Bone marrow smear
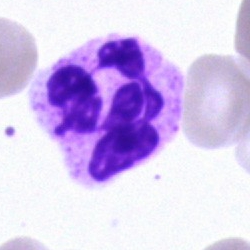Morphological class: neutrophil (segmented).